Bone marrow smear: 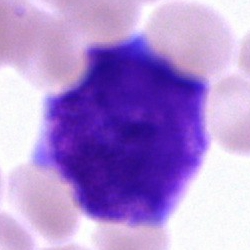
The morphological class is blast.